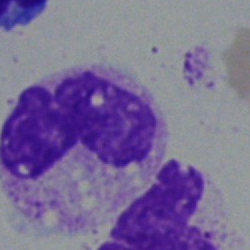
Cell — neutrophil (segmented).